Bone marrow smear; MGG-stained
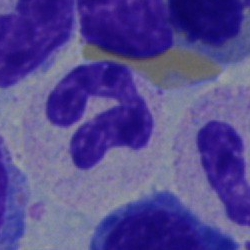Cell: neutrophil (segmented).